Bone marrow smear: 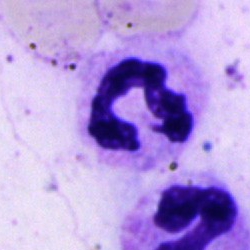
Polymorphonuclear neutrophil.